Peripheral blood smear:
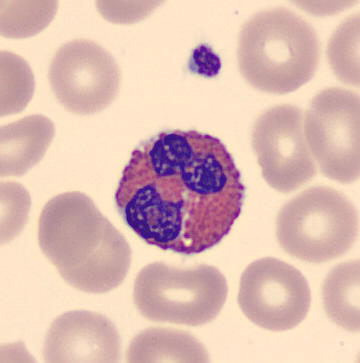

Identified as an eosinophilic granulocyte.